Bone marrow smear — 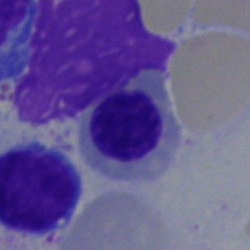Morphological class = nucleated red blood cell.